Bone marrow aspirate smear.
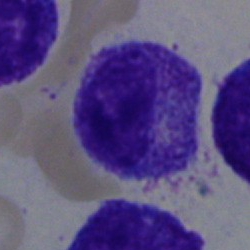 Specimen: bone marrow smear.
Cell type: myelocyte.